Image size 250×250. Bone marrow smear
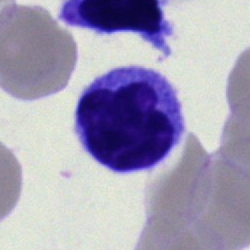 Q: What is the morphological classification of this cell?
A: A lymphocyte.